Peripheral blood film.
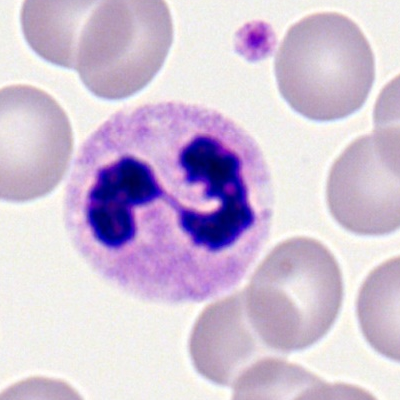

The cell type is segmented neutrophil.